100× oil immersion, 14.14 px/µm · peripheral blood film:
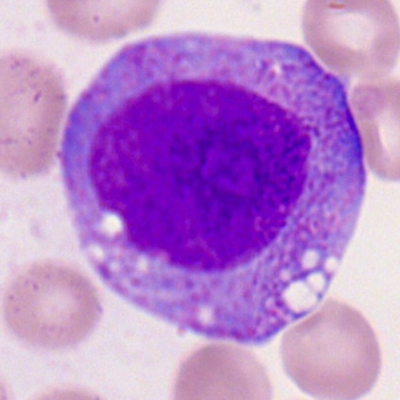
{"cell_type": "promyelocyte", "lineage": "myeloid"}